250 by 250 pixels; bone marrow smear: 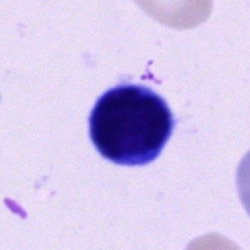

Morphological class = lymphocyte.